Bone marrow smear. 40× objective, oil immersion. 250 by 250 pixels — 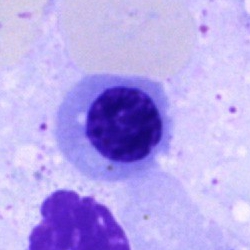 Cell at the center identified as an erythroblast.